Field centered on one cell; 40× objective, oil immersion; bone marrow aspirate smear
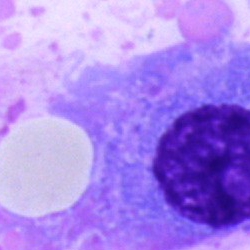 The classification is plasmacyte.